250×250; bone marrow aspirate smear; field centered on one cell: 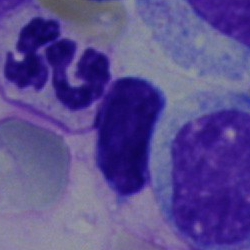 Cell type: neutrophil (segmented).